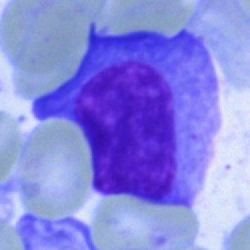
Q: What is the morphological classification of this cell?
A: Plasmacyte.